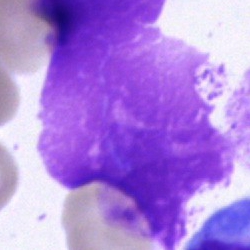

Q: What is shown here?
A: An artifact.